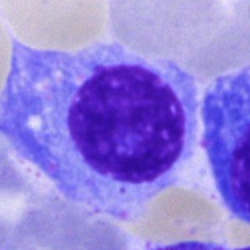
Q: What is shown here?
A: A plasma cell.